Bone marrow aspirate smear.
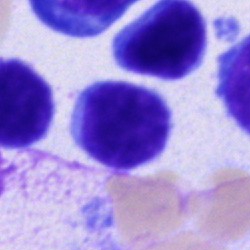 A lymphocyte.